Bone marrow aspirate smear: 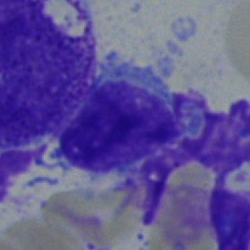Morphological class — lymphocyte.